100× objective, oil immersion; peripheral blood film
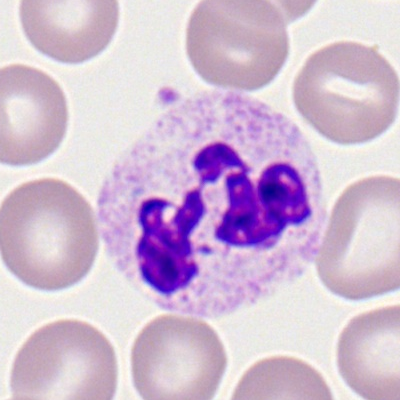

Q: What is the morphological classification of this cell?
A: It is a neutrophil (segmented).